250×250 px; MGG-stained; bone marrow smear: 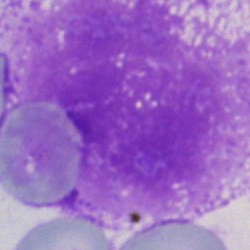

The cell shown is an artefact.